May-Grünwald-Giemsa/Pappenheim stain; bone marrow aspirate smear; 250 by 250 pixels:
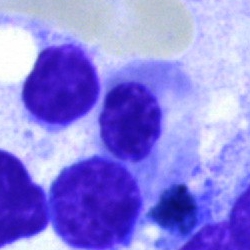
Cell = nucleated red cell.